Bone marrow aspirate smear: 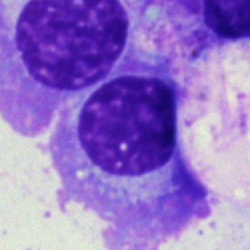

Classification = plasmacyte.